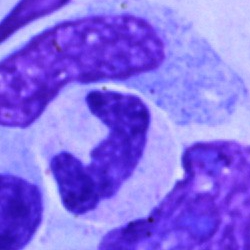{"cell_type": "segmented neutrophil"}